250 by 250 pixels. Brightfield, 40× oil-immersion objective. Bone marrow aspirate smear:
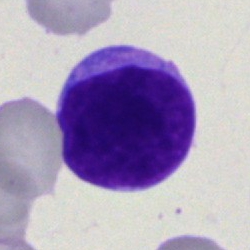 A lymphocyte.